250×250 px · bone marrow aspirate smear · Pappenheim-stained:
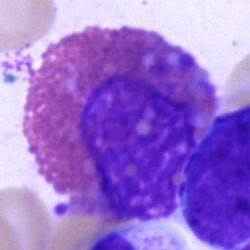

Specimen: bone marrow smear.
Morphological class: eosinophil.